Peripheral blood film: 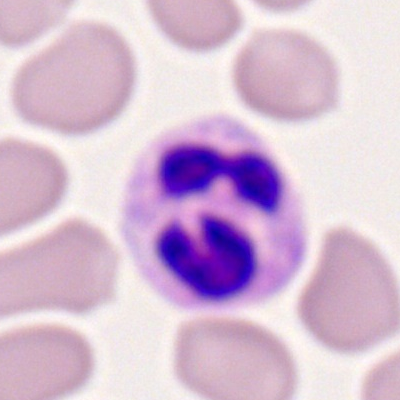 Showing a neutrophil (segmented).